Bone marrow aspirate smear: 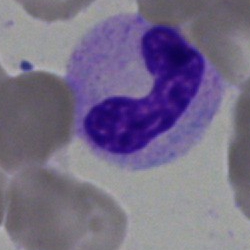Impression — stab cell.